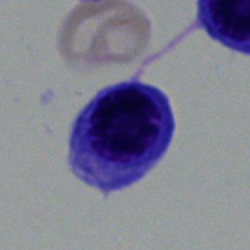
Cell at the center identified as an erythroblast.